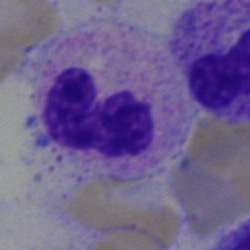 The cell type is neutrophil (segmented).